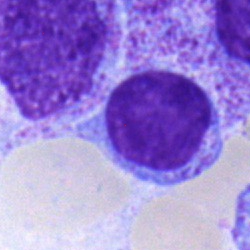

Specimen: bone marrow aspirate smear.
Morphological class: lymphocyte.